Bone marrow smear — 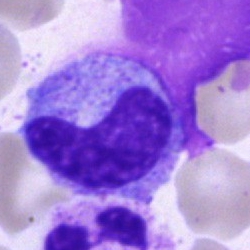Q: What type of cell is this?
A: Metamyelocyte.